Bone marrow aspirate smear · 40× oil immersion · 250×250 px.
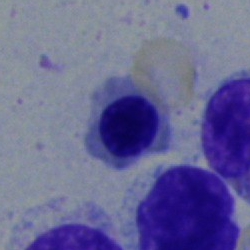 Q: Identify the cell.
A: It is an erythroblast.